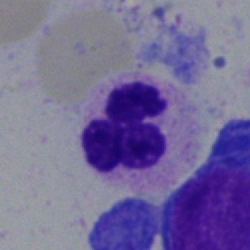

Neutrophil (segmented).